Bone marrow smear:
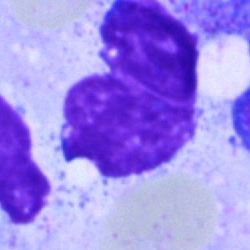Morphology consistent with an artifact.